Bone marrow smear: 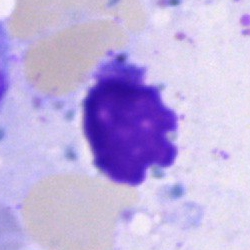

Cell type: artefact.